Bone marrow aspirate smear:
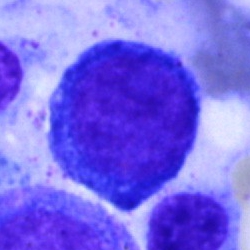
The cell type is pronormoblast.